Bone marrow aspirate smear.
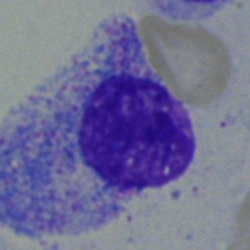

Impression — myelocyte.